Bone marrow aspirate smear; brightfield, 40× oil-immersion objective; cell of interest centered in the field — 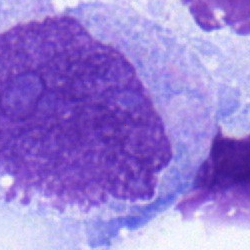 The cell type is monocyte.